Bone marrow smear:
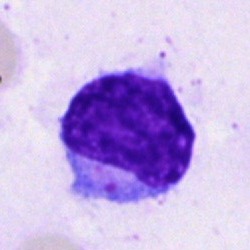
Morphological class: lymphocyte.